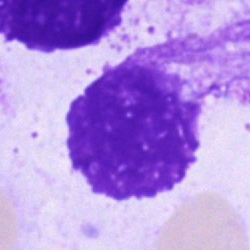
Cell = artefact.